Bone marrow smear · 250×250 px
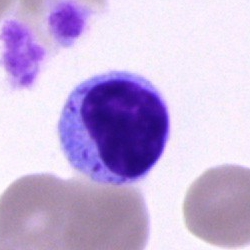Unidentifiable cell.